Bone marrow aspirate smear; single-cell crop: 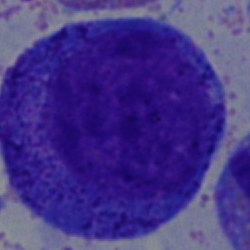

Q: What cell is this?
A: This is a progranulocyte.